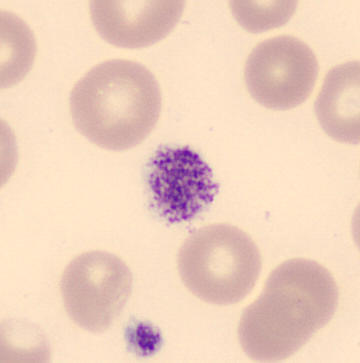
From a peripheral blood smear: a thrombocyte.